Single-cell crop. Peripheral blood film. Romanowsky-type stain.
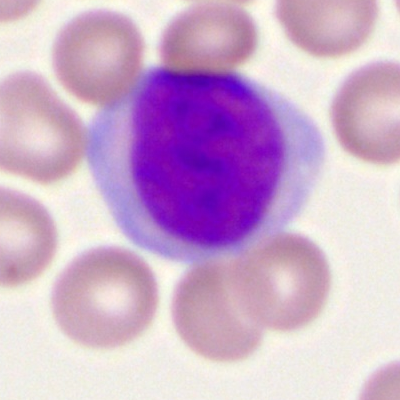Q: Which cell type is shown here?
A: It is a myeloid blast.